May-Grünwald-Giemsa stain · single-cell crop · bone marrow smear — 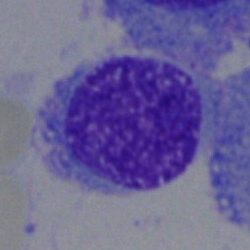 Cell type = plasmacyte.